Bone marrow aspirate smear; 40× oil immersion: 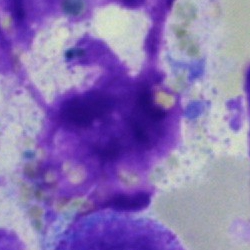 This is an artifact.